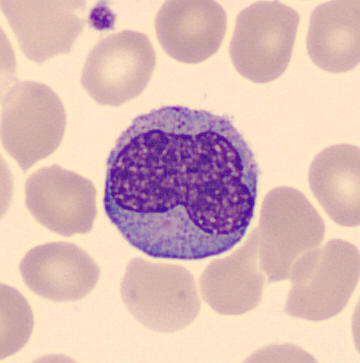 Preparation: Peripheral blood film.

Morphological class = monocyte.